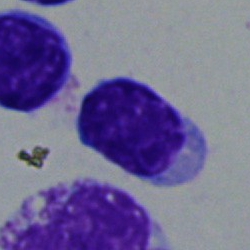Bone marrow smear showing a lymphocyte.